Bone marrow aspirate smear. 250×250 px.
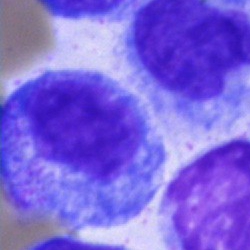Impression → progranulocyte.